Bone marrow smear.
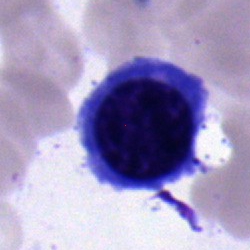
Nucleated red blood cell.